Bone marrow aspirate smear. 250×250: 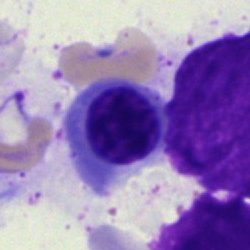{"cell_type": "normoblast", "lineage": "erythroid"}